250×250 px. Bone marrow smear — 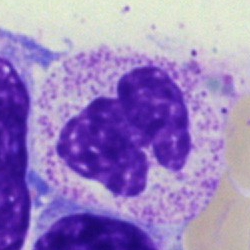 The cell shown is a polymorphonuclear neutrophil.